Bone marrow aspirate smear.
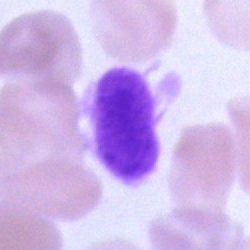 Cell at the center identified as an artifact.